May-Grünwald-Giemsa stain · bone marrow smear · image size 250×250.
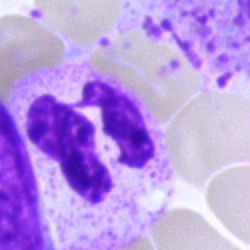Cell: neutrophil (segmented).